Bone marrow aspirate smear.
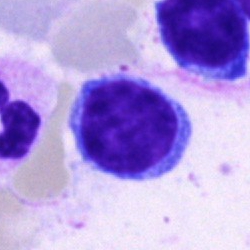 Lymphocyte.